Peripheral blood film.
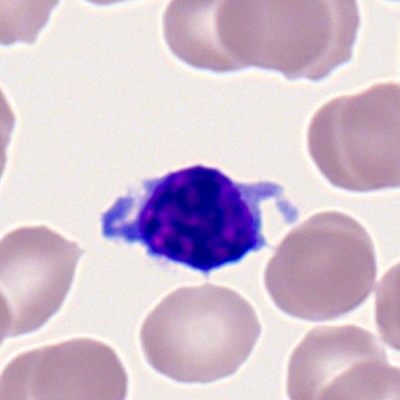

Cell at the center identified as a lymphocyte.